Bone marrow smear. Pappenheim-stained. 40× oil immersion.
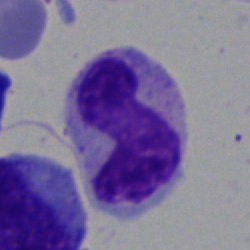Morphological class: band neutrophil.